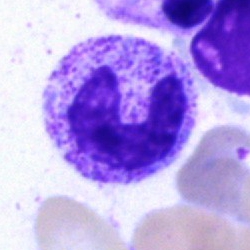
Cell = neutrophil (band).